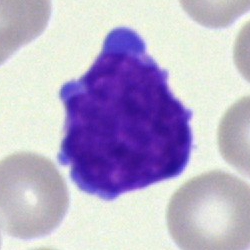
This is a blast cell.